Field centered on one cell. Bone marrow aspirate smear:
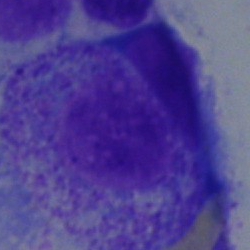The cell shown is a promyelocyte.